Bone marrow aspirate smear; MGG-stained — 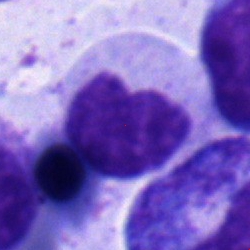

This is a metamyelocyte.